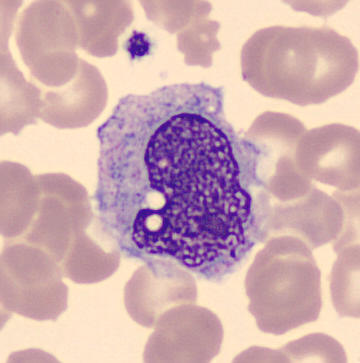CellaVision DM96 digital cell image; field centered on one cell; peripheral blood smear. A monocyte.